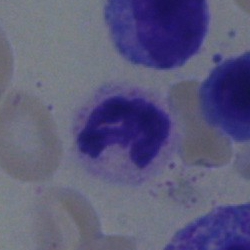 Classification — polymorphonuclear neutrophil.